Field centered on one cell. Bone marrow smear. Pappenheim-stained — 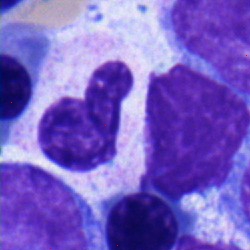

Impression → stab cell.